Bone marrow smear. Brightfield, 40× oil-immersion objective.
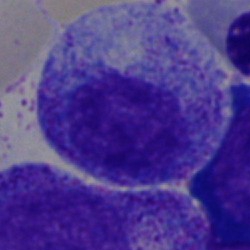

Q: What is shown here?
A: It is a progranulocyte.